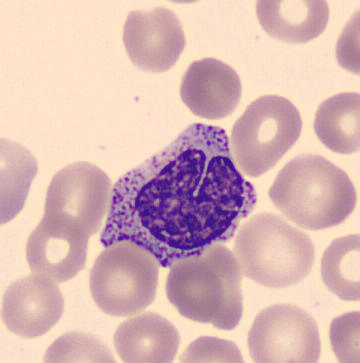

Specimen: peripheral blood film.
Cell type: metamyelocyte.